Bone marrow smear · May-Grünwald-Giemsa stain
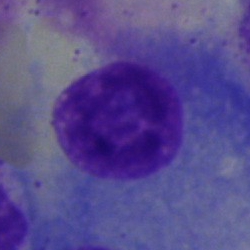
Morphology consistent with a plasma cell.